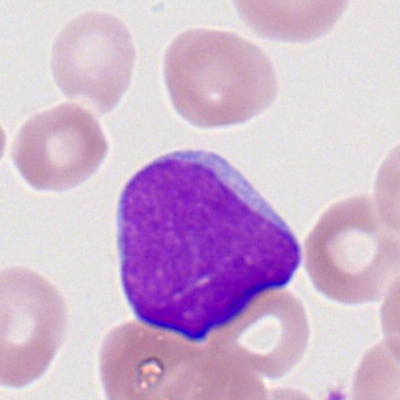 Classification — myeloid blast.